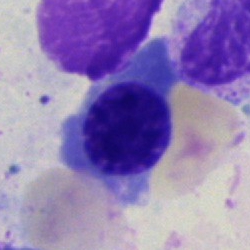
Bone marrow aspirate smear, cell at the center — erythroblast.